Bone marrow smear:
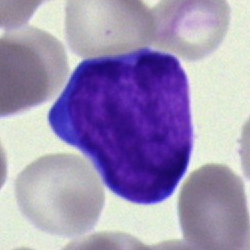 {"cell_type": "blast"}